Bone marrow aspirate smear. 250×250 px. 40× objective, oil immersion.
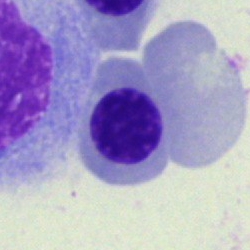Impression — nucleated red blood cell.